Bone marrow aspirate smear. 40× oil immersion. MGG-stained.
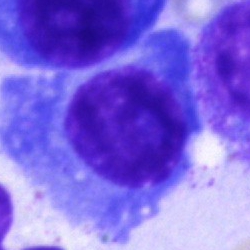 Morphological class: plasmacyte.